Image size 250×250 · bone marrow smear.
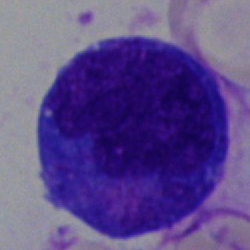
Specimen: bone marrow smear.
Cell type: blast.